250 by 250 pixels; bone marrow smear; single-cell crop
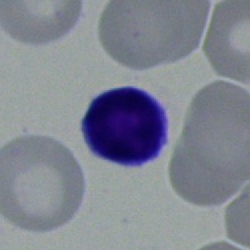

Cell type: lymphocyte.